40× objective, oil immersion; bone marrow smear
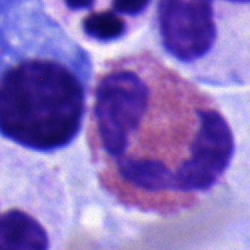

Specimen: bone marrow aspirate smear.
Cell: eosinophilic granulocyte.